Bone marrow smear
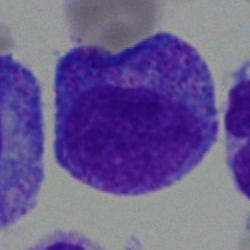
A progranulocyte.